Bone marrow smear. 250×250.
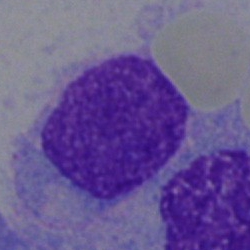Cell type = plasma cell.